400×400. Peripheral blood film: 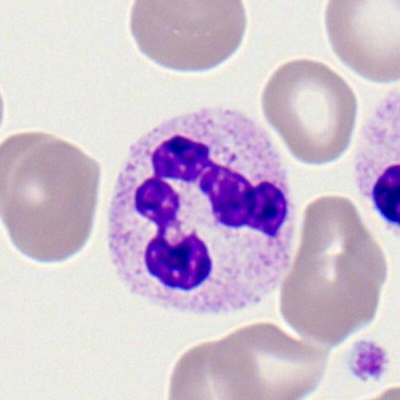

The morphological class is polymorphonuclear neutrophil.